40× objective, oil immersion. Bone marrow aspirate smear
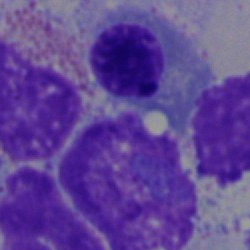 Cell type = nucleated red blood cell.